May-Grünwald-Giemsa stain. Bone marrow smear: 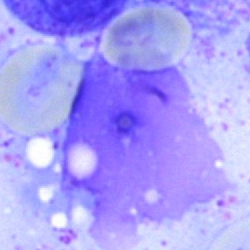
Cell type: artefact.